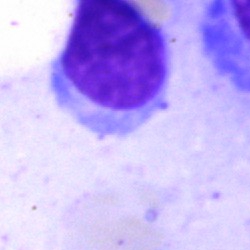

Q: Which cell type is shown here?
A: It is a lymphocyte.